Bone marrow aspirate smear
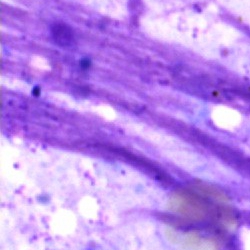

Showing an artefact.